40× objective, oil immersion · bone marrow smear
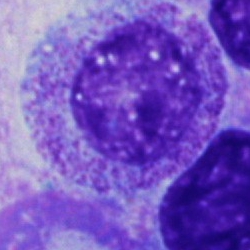

Specimen: bone marrow aspirate smear.
Classification: progranulocyte.
Lineage: myeloid.